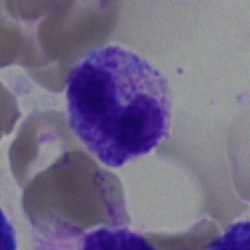

Specimen: bone marrow aspirate smear.
Classification: stab cell.